Bone marrow smear — 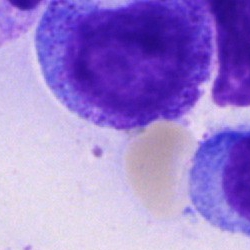Impression — promyelocyte.